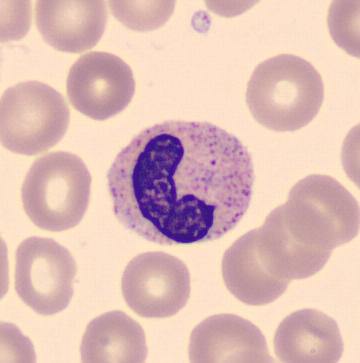 A neutrophil (band).